Bone marrow aspirate smear. May-Grünwald-Giemsa/Pappenheim stain. Brightfield microscopy, 40× oil immersion:
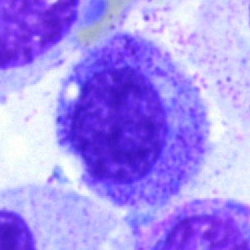
Classification — myelocyte.